Bone marrow aspirate smear. Brightfield, 40× oil-immersion objective. Pappenheim-stained — 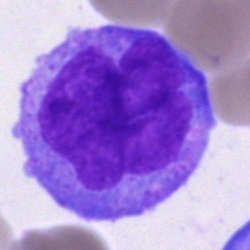 Q: What is the morphological classification of this cell?
A: This is a monocyte.